Brightfield microscopy, 40× oil immersion · cell of interest centered in the field · bone marrow aspirate smear
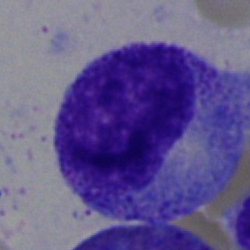 Classification = progranulocyte.